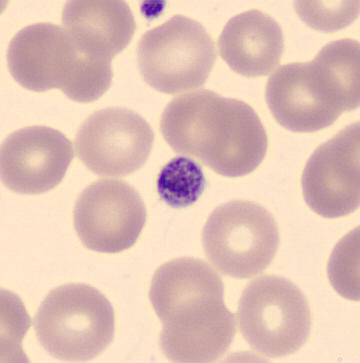

{"cell_type": "thrombocyte"}